Single-cell crop. Bone marrow aspirate smear:
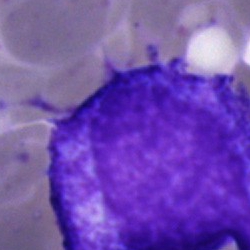

Showing a progranulocyte.